40× oil immersion · bone marrow aspirate smear — 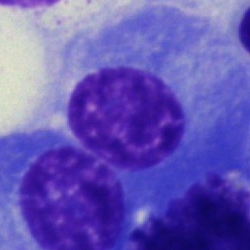 Q: What type of cell is this?
A: A plasma cell.